Bone marrow smear — 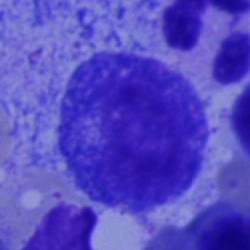
Cell type — progranulocyte.